Bone marrow smear — 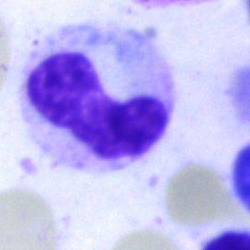 Morphological class: neutrophil (band).